Bone marrow smear — 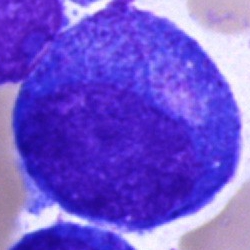
The cell shown is a progranulocyte.